May-Grünwald-Giemsa/Pappenheim stain. Bone marrow aspirate smear:
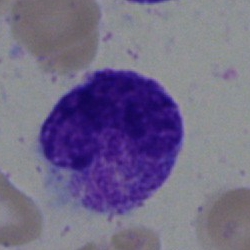
Morphology consistent with a polymorphonuclear neutrophil.